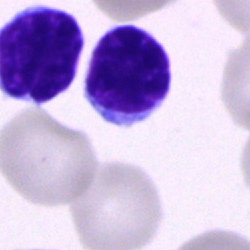
The cell shown is a lymphocyte.